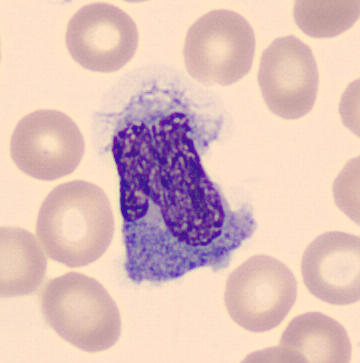 Preparation: Peripheral blood smear. Q: What is shown here?
A: Monocyte.